Peripheral blood film · cropped around one cell · 400×400 px: 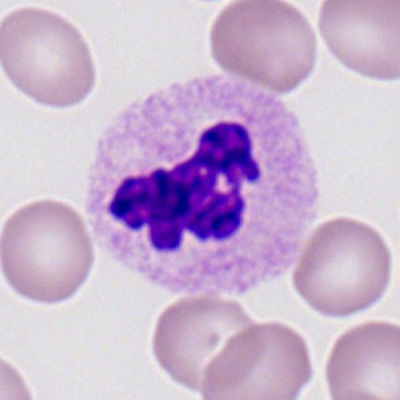

Impression — neutrophil (segmented).